Peripheral blood smear:
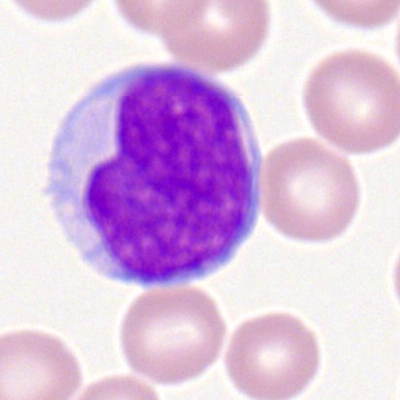Morphology consistent with a myeloblast.